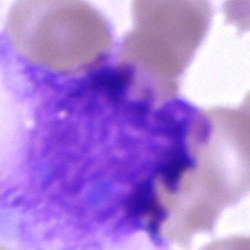 An artifact.